Single-cell crop; bone marrow smear; 250×250 px — 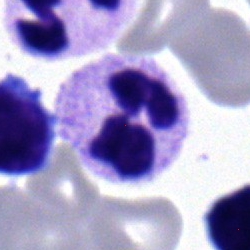 Morphology consistent with a segmented neutrophil.